Bone marrow aspirate smear.
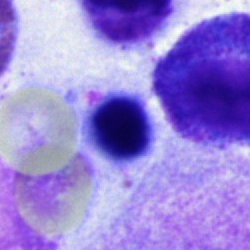 Nucleated red cell.